Bone marrow aspirate smear; 250 by 250 pixels — 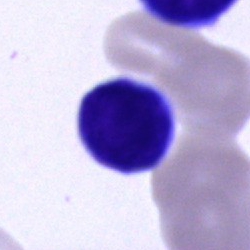
Specimen: bone marrow aspirate smear.
Morphological class: lymphocyte.
Lineage: lymphoid.